Bone marrow smear: 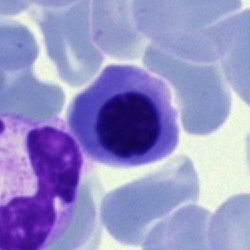Q: What cell is this?
A: An erythroblast.